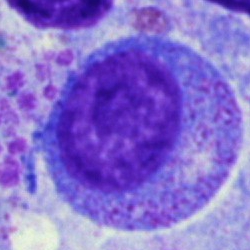Bone marrow smear showing a promyelocyte.